250 by 250 pixels. May-Grünwald-Giemsa stain. Bone marrow smear — 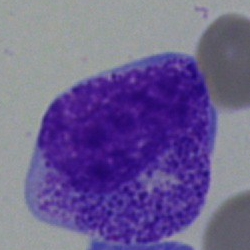
A myelocyte.